Bone marrow aspirate smear. May-Grünwald-Giemsa stain: 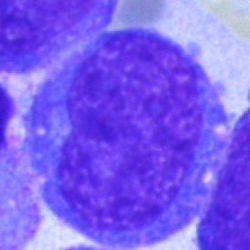 Progranulocyte.